Bone marrow smear: 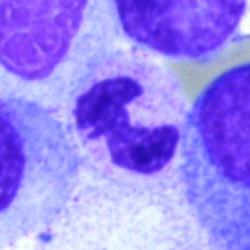Q: What cell is this?
A: This is a segmented neutrophil.